Bone marrow smear · MGG-stained — 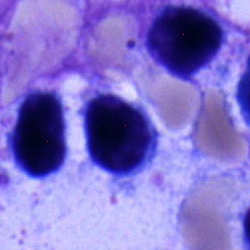 Showing a lymphocyte.